Bone marrow aspirate smear.
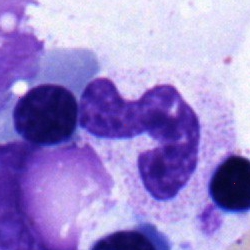
Impression → band neutrophil.